Peripheral blood smear
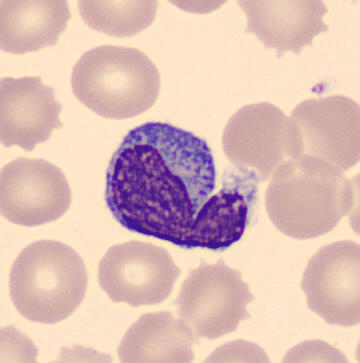 Specimen: peripheral blood smear.
Cell: monocyte.